Bone marrow smear
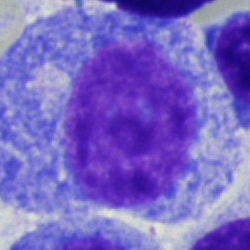 Q: What is shown here?
A: It is a progranulocyte.